Bone marrow smear:
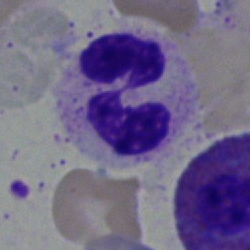
Classification — polymorphonuclear neutrophil.